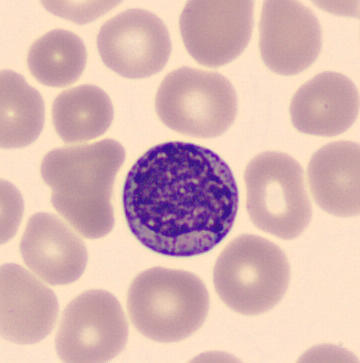 Morphology consistent with a myelocyte.